Bone marrow smear: 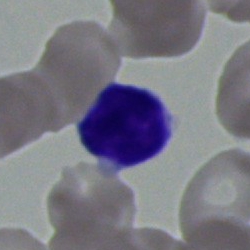The cell is lymphocyte.